Peripheral blood film · 400 by 400 pixels:
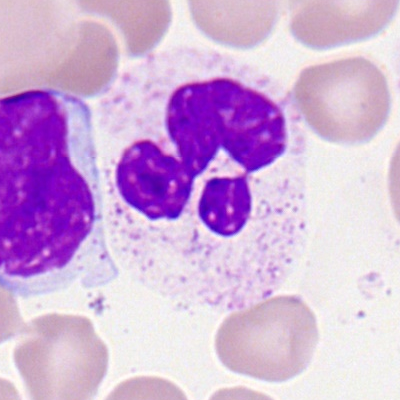

The cell is segmented neutrophil.